Brightfield, 40× oil-immersion objective. Bone marrow smear. 250×250:
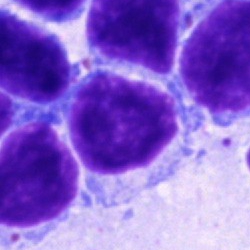
{"cell_type": "lymphocyte", "lineage": "lymphoid"}